Bone marrow aspirate smear · single-cell crop · 250×250: 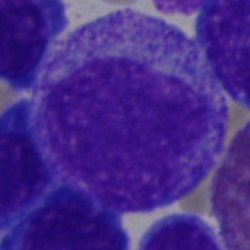 Showing a progranulocyte.